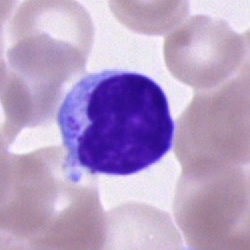
The cell shown is a lymphocyte.